250 by 250 pixels. Bone marrow aspirate smear. May-Grünwald-Giemsa stain:
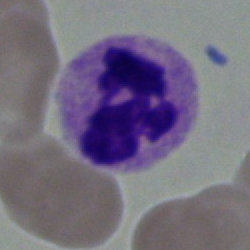
Cell type: segmented neutrophil.